Bone marrow aspirate smear: 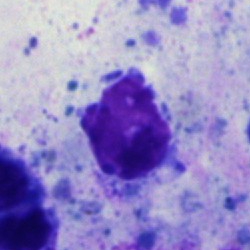

Artefact.